Bone marrow smear; cell of interest centered in the field — 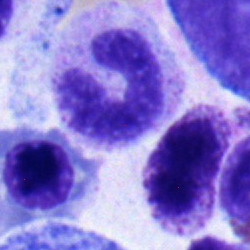

Impression — band-form neutrophil.